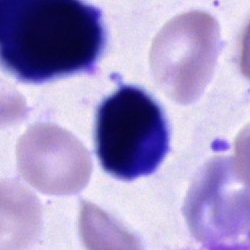
Q: Which cell type is shown here?
A: Unidentifiable cell.